Bone marrow aspirate smear: 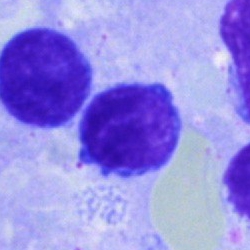

Morphology consistent with a lymphocyte.